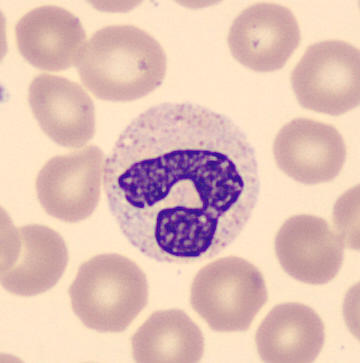
Peripheral blood film. Cell of interest centered in the field. Impression — polymorphonuclear neutrophil.